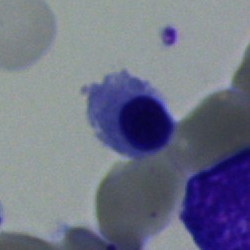
Bone marrow smear showing a nucleated red cell.